Bone marrow aspirate smear; 250 by 250 pixels
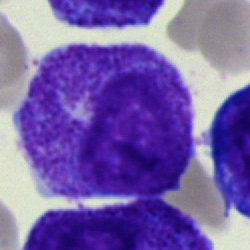 The cell shown is a myelocyte.